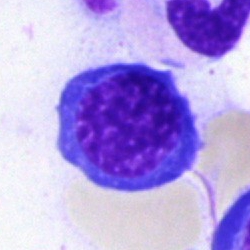

{"cell_type": "nucleated red cell", "lineage": "erythroid"}